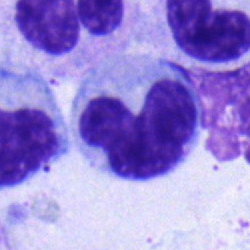

Showing a monocyte.